Bone marrow aspirate smear. May-Grünwald-Giemsa stain
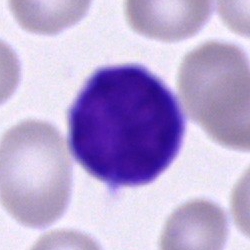

Cell — lymphocyte.